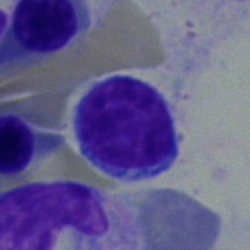
Single-cell crop from a bone marrow smear: lymphocyte.